Cropped around one cell · bone marrow smear · 250×250 px:
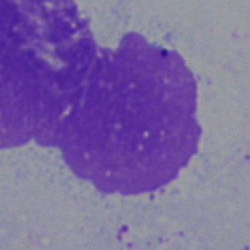
Morphology consistent with an artefact.